Bone marrow smear.
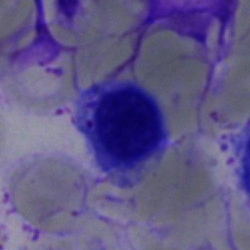 Morphology → normoblast.